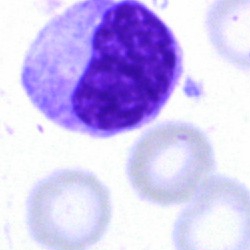

Metamyelocyte.